250 by 250 pixels; bone marrow smear
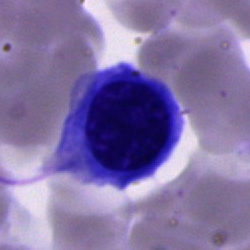
Cell: erythroblast.